250×250. Bone marrow smear.
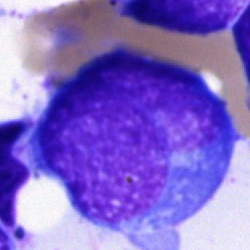 The classification is blast cell.